Peripheral blood smear: 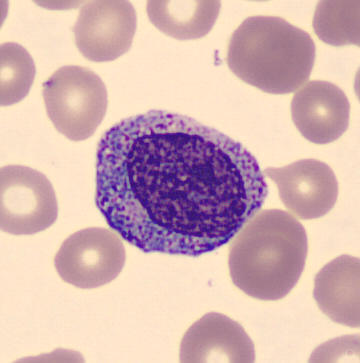Q: What is shown here?
A: A progranulocyte.